Bone marrow aspirate smear: 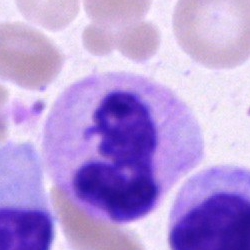 Cell — neutrophil (segmented).